Brightfield, 100× oil-immersion objective; Romanowsky-type stain; peripheral blood film.
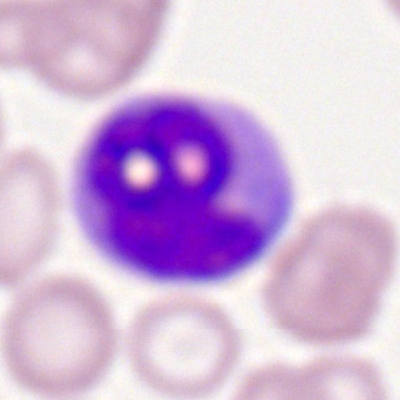
The cell shown is a monocyte.